Bone marrow smear: 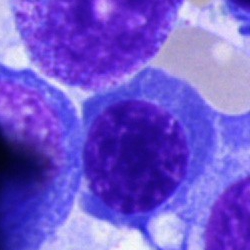
Q: Which cell type is shown here?
A: A normoblast.